Bone marrow aspirate smear:
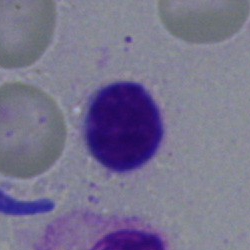Showing a lymphocyte.